Bone marrow aspirate smear; 40× oil immersion — 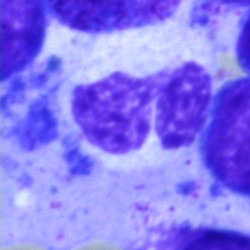 Cell at the center identified as a segmented neutrophil.